Bone marrow aspirate smear — 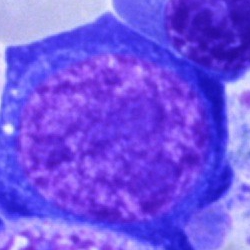

Cell type: nucleated red cell.